Brightfield microscopy, 40× oil immersion; bone marrow smear: 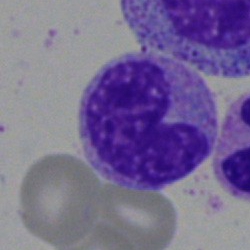

Morphology consistent with a metamyelocyte.